Brightfield, 40× oil-immersion objective. Bone marrow aspirate smear — 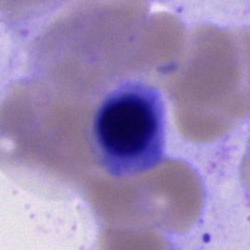

A nucleated red blood cell.